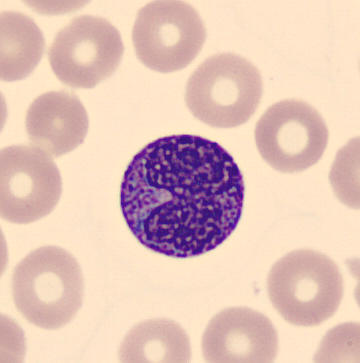

Specimen: peripheral blood smear.
Classification: metamyelocyte.
Cell of interest centered in the field.